Bone marrow smear; Pappenheim-stained
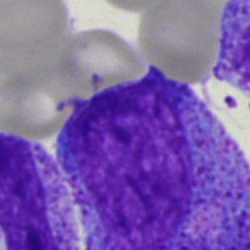

Cell at the center identified as a progranulocyte.